Bone marrow aspirate smear:
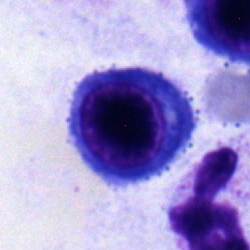Morphology consistent with a nucleated red blood cell.